Bone marrow aspirate smear:
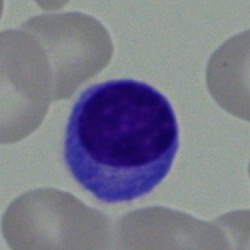

The cell shown is a lymphocyte.